MGG-stained. Bone marrow smear.
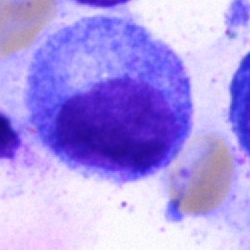Cell = promyelocyte.